40× oil immersion; bone marrow smear; image size 250×250
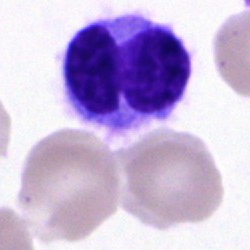

Specimen: bone marrow aspirate smear.
Cell: lymphocyte.
Lineage: lymphoid.